Bone marrow aspirate smear; brightfield, 40× oil-immersion objective.
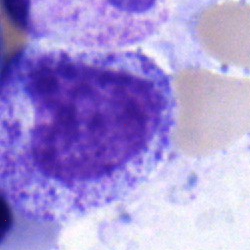
Promyelocyte.